MGG-stained; peripheral blood film: 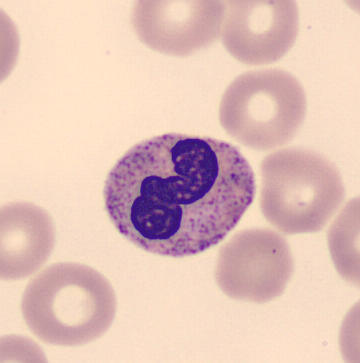

Q: What cell is this?
A: This is a band-form neutrophil.